MGG-stained; bone marrow aspirate smear
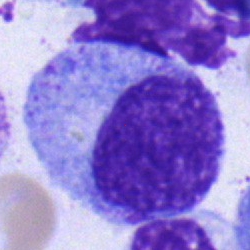

Cell type: progranulocyte.